Peripheral blood film; 360 by 363 pixels.
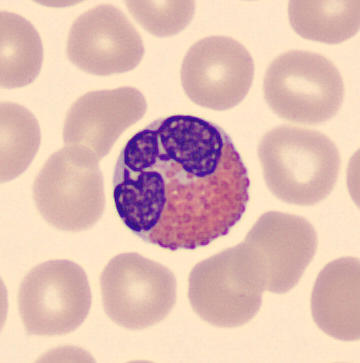

Specimen: peripheral blood film.
Cell type: eosinophilic granulocyte.
Lineage: myeloid.